40× objective, oil immersion · bone marrow aspirate smear.
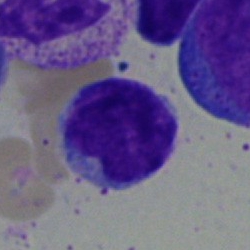

Cell at the center identified as a lymphocyte.